Bone marrow smear. Single-cell crop.
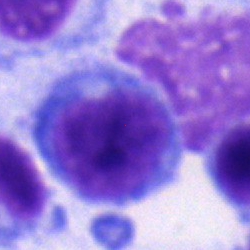

Specimen: bone marrow aspirate smear.
Cell type: lymphocyte.